Cell of interest centered in the field; bone marrow smear.
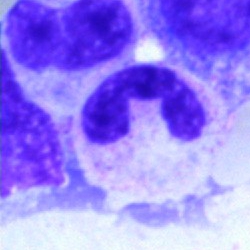

Specimen: bone marrow aspirate smear.
Cell type: segmented neutrophil.